Bone marrow smear: 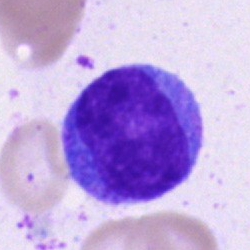

Cell: blast cell.